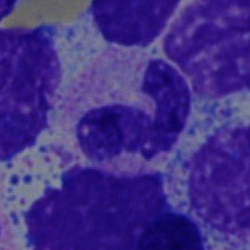Impression → neutrophil (band).